Peripheral blood film: 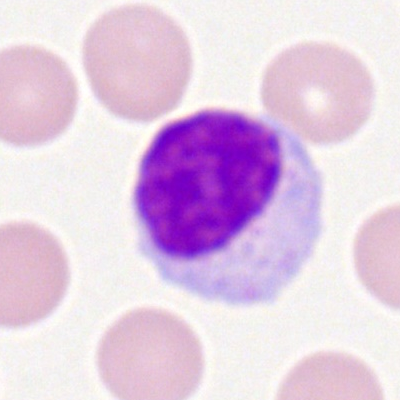

{"cell_type": "lymphocyte", "lineage": "lymphoid"}